Bone marrow smear:
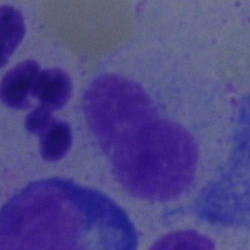Metamyelocyte.